Peripheral blood film — 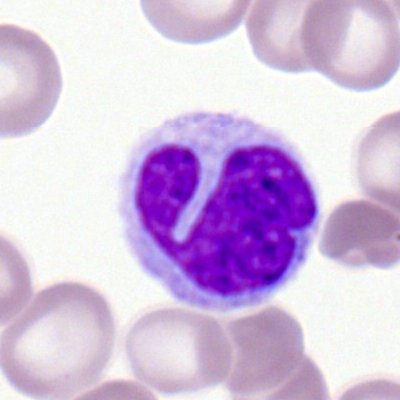Showing a monocyte.